Bone marrow smear
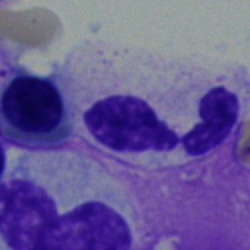
Cell type = polymorphonuclear neutrophil.